Bone marrow aspirate smear. 250 by 250 pixels:
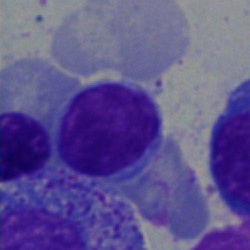 Specimen: bone marrow smear.
Cell type: lymphocyte.